Bone marrow aspirate smear.
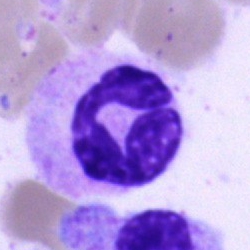Q: Identify the cell.
A: Neutrophil (segmented).